Bone marrow smear; 250 by 250 pixels — 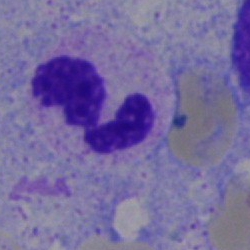 A segmented neutrophil.